Peripheral blood film:
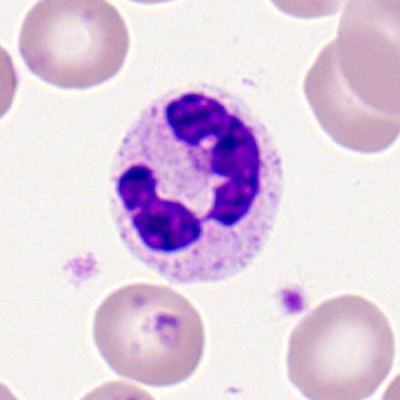

Morphology consistent with a segmented neutrophil.